Bone marrow aspirate smear
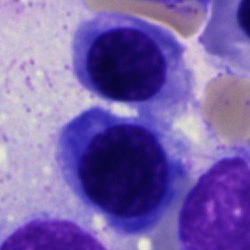
Morphology consistent with an erythroblast.